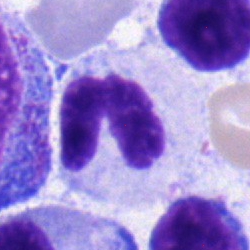

Cell — stab cell.